Bone marrow aspirate smear
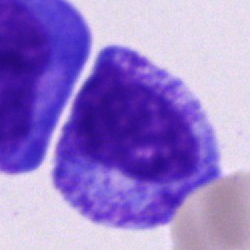{"cell_type": "progranulocyte"}